Bone marrow smear
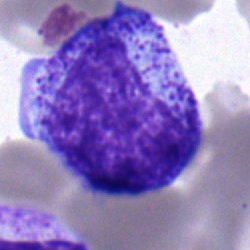 Q: What cell is this?
A: Promyelocyte.